Peripheral blood smear.
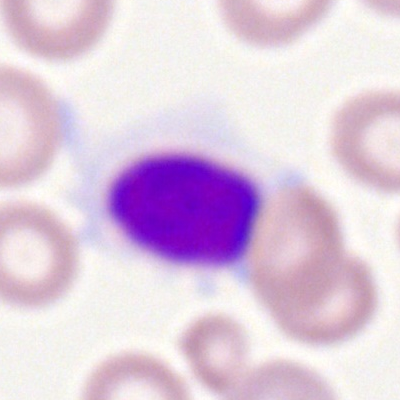
Specimen: peripheral blood smear.
Morphological class: lymphocyte.
Lineage: lymphoid.